Cell of interest centered in the field · bone marrow smear · 250×250:
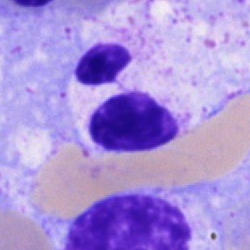
Q: What is the morphological classification of this cell?
A: Polymorphonuclear neutrophil.